Bone marrow smear
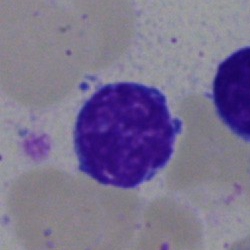
Showing a lymphocyte.